Bone marrow smear; 40× oil immersion; 250×250
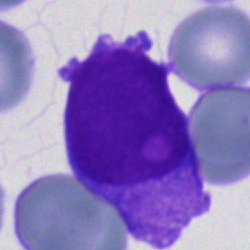Cell: blast.